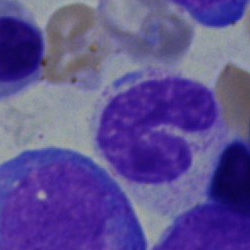

Cell type — stab cell.